Bone marrow smear:
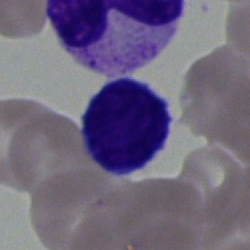

{"cell_type": "lymphocyte", "lineage": "lymphoid"}